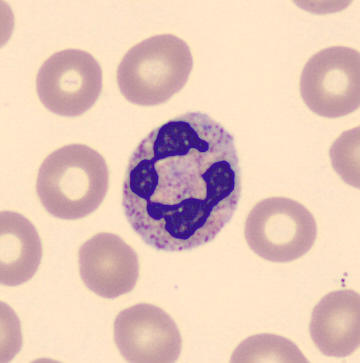

Classification: polymorphonuclear neutrophil. Peripheral blood film.